Bone marrow aspirate smear — 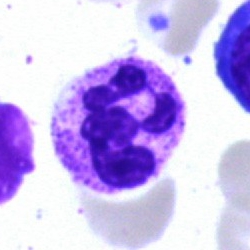

The cell type is polymorphonuclear neutrophil.